250×250 · bone marrow aspirate smear
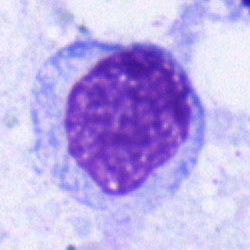Classification = myelocyte.